Bone marrow smear · May-Grünwald-Giemsa stain · 40× objective, oil immersion — 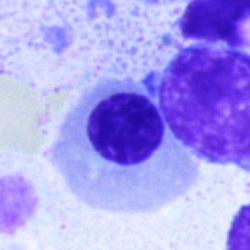 Erythroblast.